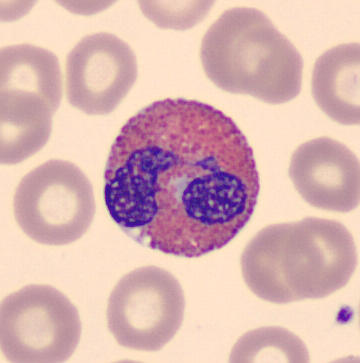Cell — eosinophil.

Image: 360 by 363 pixels · automated cell imaging (CellaVision DM96) · peripheral blood smear.